Bone marrow aspirate smear
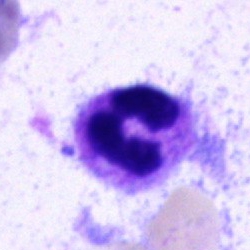 Showing a neutrophil (segmented).